Cell of interest centered in the field · May-Grünwald-Giemsa stain · bone marrow smear
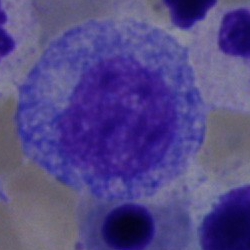

The morphological class is promyelocyte.